Brightfield, 40× oil-immersion objective; bone marrow aspirate smear.
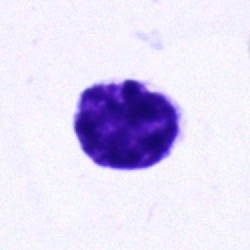Showing a lymphocyte.